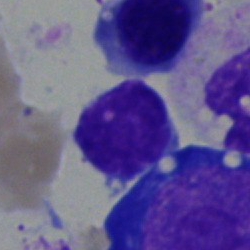

Lymphocyte.